Bone marrow smear.
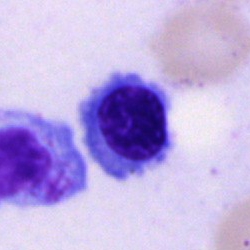
Impression → normoblast.